Bone marrow smear. 40× oil immersion:
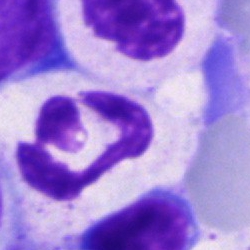 {"cell_type": "segmented neutrophil", "lineage": "myeloid"}